Bone marrow aspirate smear.
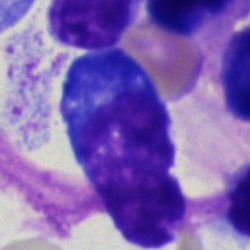
The cell is blast.